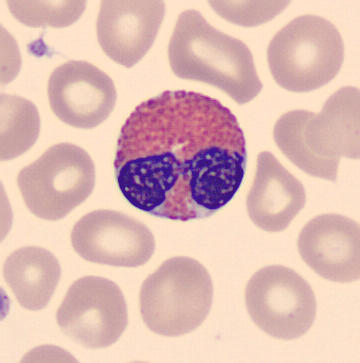 The morphological class is eosinophilic granulocyte. Image: May-Grünwald-Giemsa-stained. Peripheral blood smear.